Bone marrow smear.
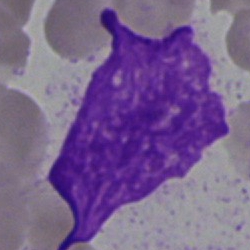Cell at the center identified as an artefact.